Bone marrow smear; May-Grünwald-Giemsa/Pappenheim stain: 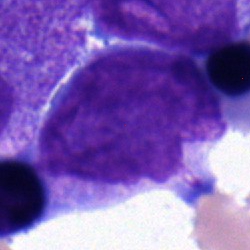 Morphology consistent with a blast cell.